Peripheral blood smear.
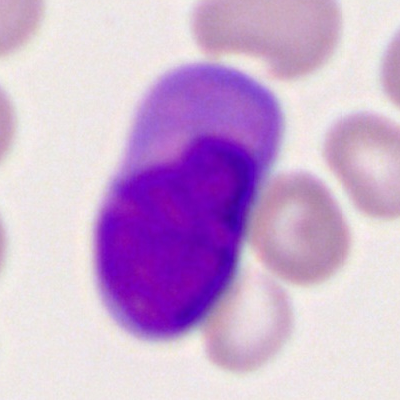
The morphological class is myeloblast.